250×250 px · bone marrow smear — 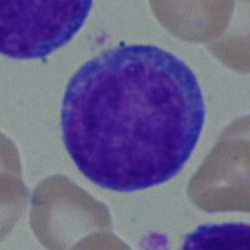 The morphological class is blast cell.